Peripheral blood smear: 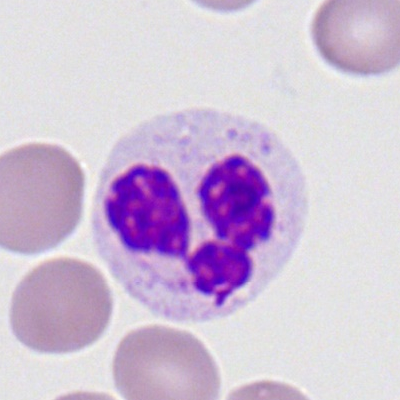 Specimen: peripheral blood film.
Cell type: neutrophil (segmented).